Bone marrow aspirate smear:
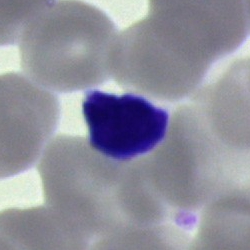

An unidentifiable cell.